Bone marrow smear:
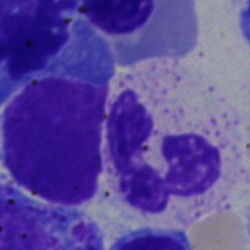Specimen: bone marrow aspirate smear.
Morphological class: segmented neutrophil.